Bone marrow smear — 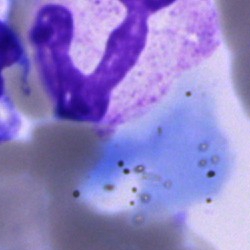
Morphological class: polymorphonuclear neutrophil.